Bone marrow aspirate smear: 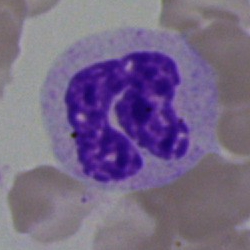

This is a neutrophil (segmented).